Bone marrow smear — 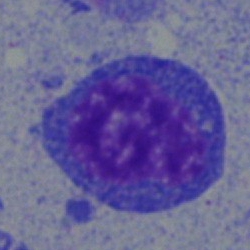

Morphology — blast.